Bone marrow smear — 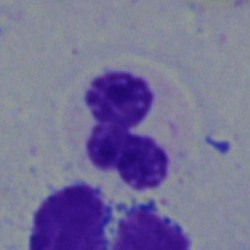

Morphology — polymorphonuclear neutrophil.